Bone marrow aspirate smear · May-Grünwald-Giemsa stain · brightfield microscopy, 40× oil immersion: 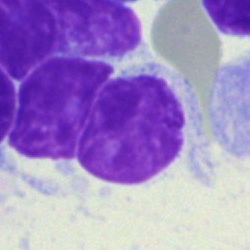 Q: What type of cell is this?
A: It is a lymphocyte.